Peripheral blood smear: 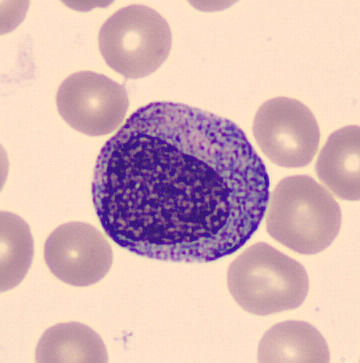
Cell type — progranulocyte.